Peripheral blood film:
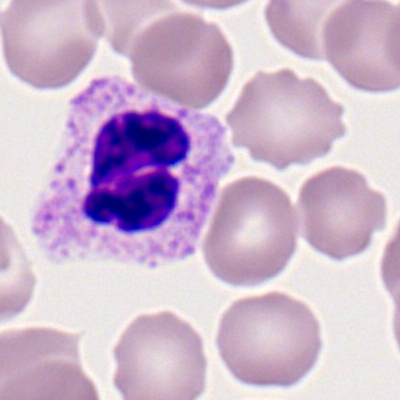

The morphological class is segmented neutrophil.